Bone marrow aspirate smear: 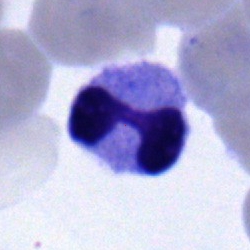 The cell type is neutrophil (segmented).